Bone marrow aspirate smear · Pappenheim-stained:
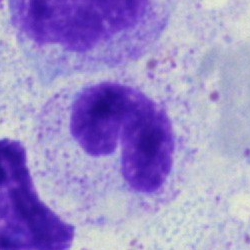
Specimen: bone marrow aspirate smear.
Classification: band neutrophil.